100× oil immersion, 14.14 px/µm. Romanowsky stain. Peripheral blood film — 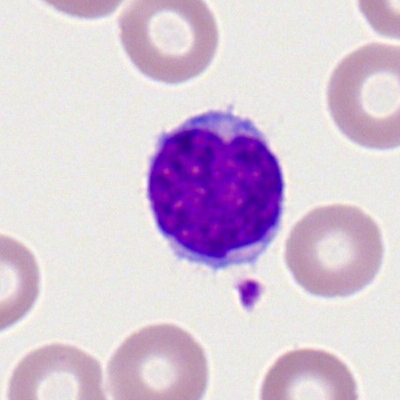

Cell at the center identified as a lymphocyte.